MGG-stained · bone marrow aspirate smear: 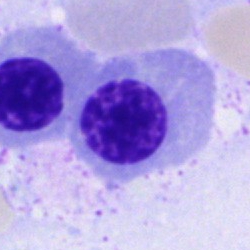 Morphology consistent with an erythroblast.